Bone marrow aspirate smear. Cell of interest centered in the field
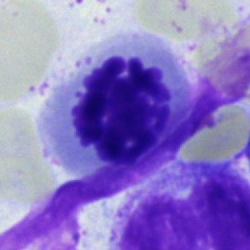

Q: What is shown here?
A: This is a nucleated red cell.